Bone marrow smear · brightfield, 40× oil-immersion objective.
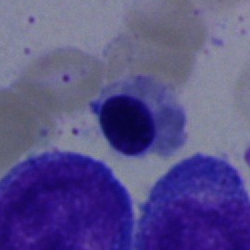Morphology — normoblast.